Bone marrow aspirate smear:
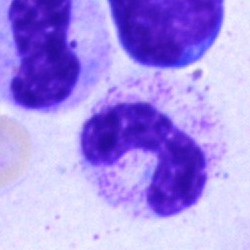
The cell shown is a neutrophil (band).